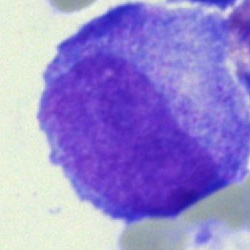 Cell type: progranulocyte.